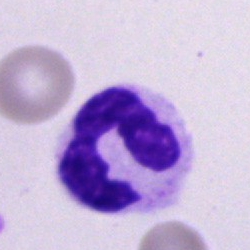 The cell type is neutrophil (segmented).